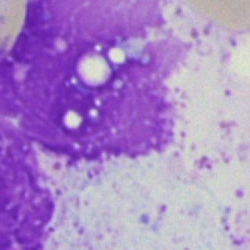
The cell is artifact.